Bone marrow smear:
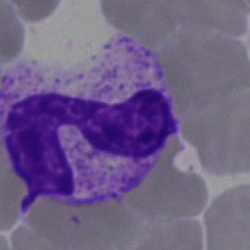
Classification = neutrophil (segmented).